40× objective, oil immersion. May-Grünwald-Giemsa stain. Bone marrow smear.
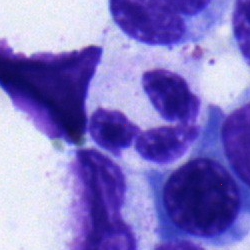Showing a segmented neutrophil.